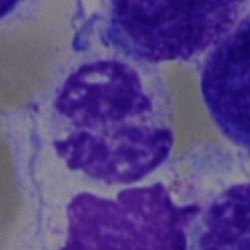 Specimen: bone marrow smear.
Cell: artefact.